Bone marrow aspirate smear:
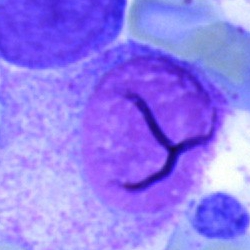 Cell at the center identified as an artifact.